Image size 250×250. Bone marrow smear:
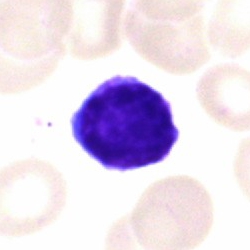 Impression — lymphocyte.